Bone marrow smear; 40× oil immersion; Pappenheim-stained:
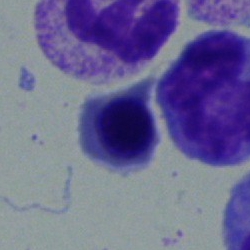
{"cell_type": "nucleated red blood cell", "lineage": "erythroid"}